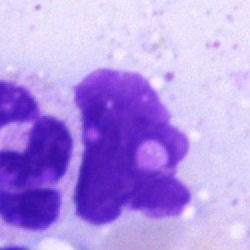Bone marrow smear showing an artifact.